Brightfield microscopy, 40× oil immersion; bone marrow smear.
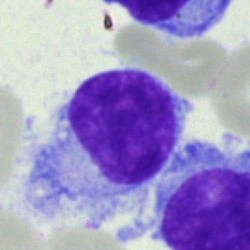
Q: What is shown here?
A: This is a hairy cell.